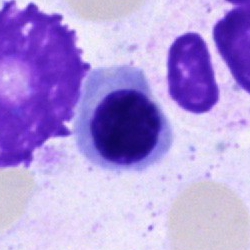

Cell at the center identified as a normoblast.